Bone marrow smear — 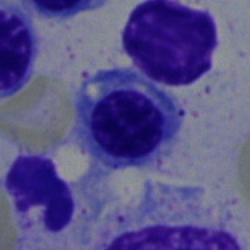
Morphology → nucleated red cell.